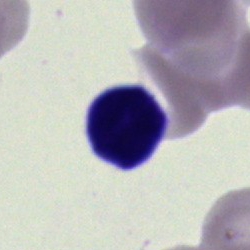

Single-cell crop from a bone marrow smear: lymphocyte.